Bone marrow aspirate smear; single-cell crop.
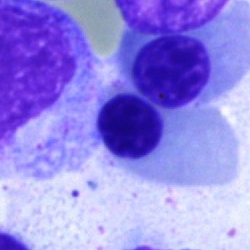
Specimen: bone marrow smear.
Classification: nucleated red blood cell.